Bone marrow aspirate smear: 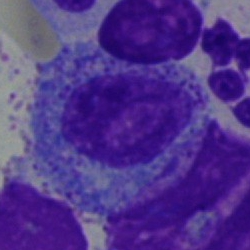

Specimen: bone marrow aspirate smear.
Cell type: progranulocyte.
Lineage: myeloid.